Bone marrow smear.
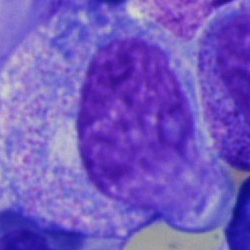

Impression — progranulocyte.